250 by 250 pixels; bone marrow aspirate smear; 40× oil immersion — 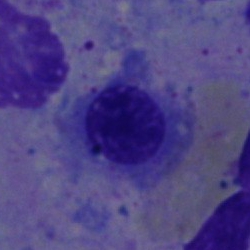
Impression — nucleated red blood cell.